Bone marrow aspirate smear · May-Grünwald-Giemsa/Pappenheim stain · 40× oil immersion.
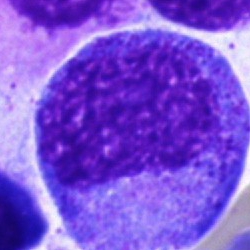Showing a progranulocyte.